Bone marrow aspirate smear:
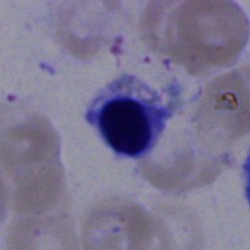Morphology consistent with a nucleated red cell.